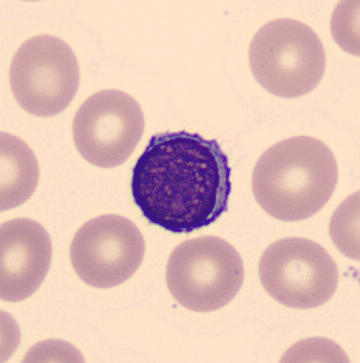Morphology consistent with a lymphocyte.

360×363 px. Peripheral blood film.